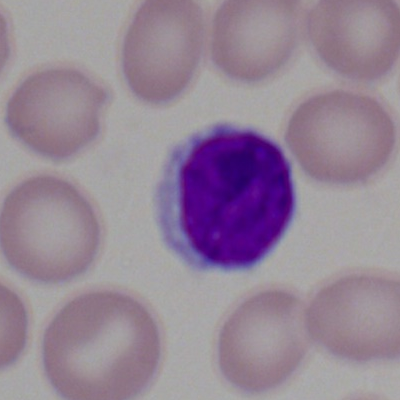

Q: What is the morphological classification of this cell?
A: This is a lymphocyte.